Bone marrow smear:
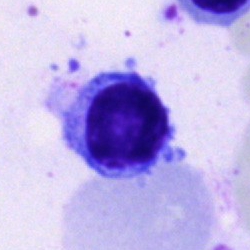
The morphological class is lymphocyte.